May-Grünwald-Giemsa stain · bone marrow aspirate smear:
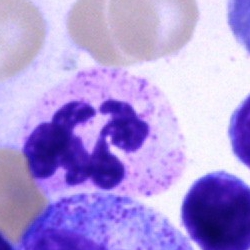Morphological class: polymorphonuclear neutrophil.